Bone marrow smear: 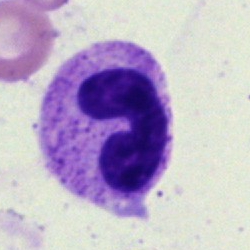Morphology → neutrophil (band).